Bone marrow aspirate smear.
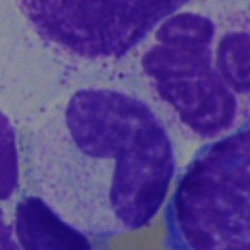

Morphology consistent with a stab cell.